Bone marrow aspirate smear:
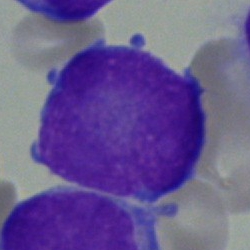 Morphology consistent with a blast.